Bone marrow smear.
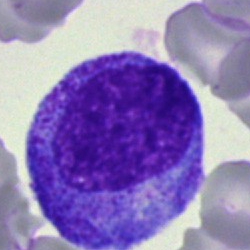Specimen: bone marrow smear.
Morphological class: promyelocyte.
Lineage: myeloid.